Bone marrow smear:
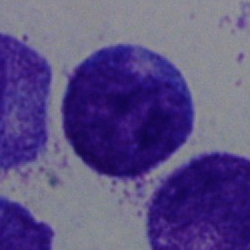
Cell = promyelocyte.